Bone marrow smear: 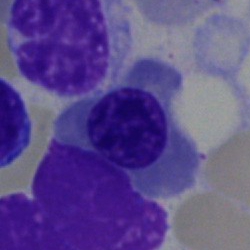 Cell — nucleated red cell.